Bone marrow smear:
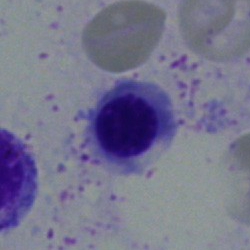

The morphological class is nucleated red blood cell.